Image size 250×250. Bone marrow aspirate smear. Brightfield, 40× oil-immersion objective — 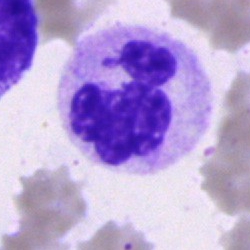 Showing a neutrophil (segmented).